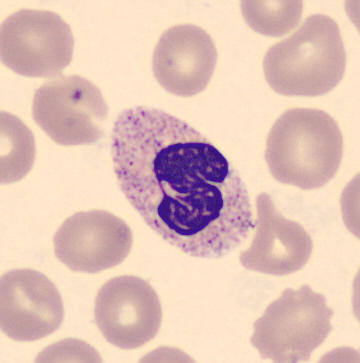
Peripheral blood smear; imaged on a CellaVision DM96 analyser; 360×363.

Cell at the center identified as a segmented neutrophil.